Peripheral blood smear; brightfield, 100× oil-immersion objective; cell of interest centered in the field: 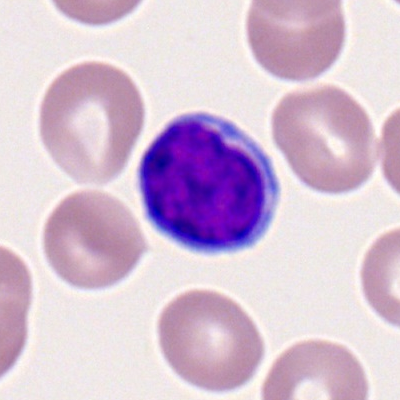 Q: Which cell type is shown here?
A: This is a typical lymphocyte.